250 by 250 pixels; bone marrow aspirate smear
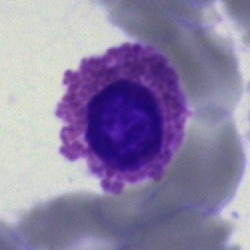Eosinophilic granulocyte.